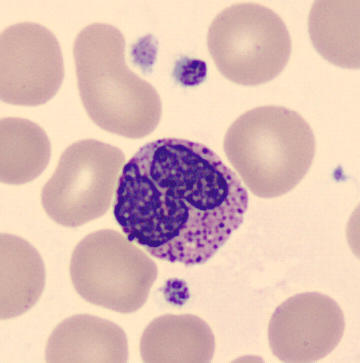
Cell type — basophilic granulocyte.